Brightfield microscopy, 40× oil immersion. Bone marrow aspirate smear — 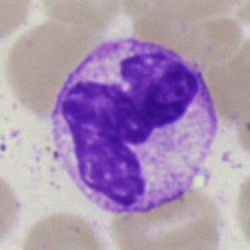Q: What is shown here?
A: It is a polymorphonuclear neutrophil.